Bone marrow aspirate smear
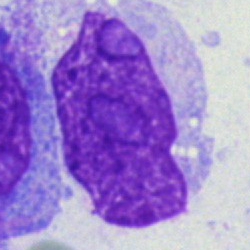 {"cell_type": "artefact"}